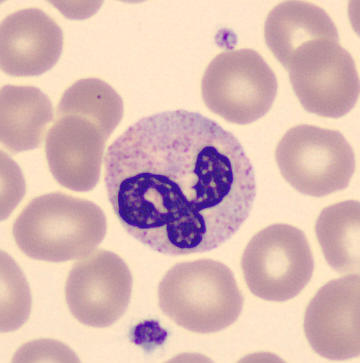

Morphology consistent with a polymorphonuclear neutrophil.

Peripheral blood film.